Bone marrow aspirate smear. Brightfield microscopy, 40× oil immersion. 250×250
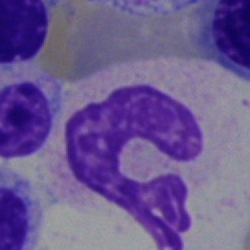 Polymorphonuclear neutrophil.